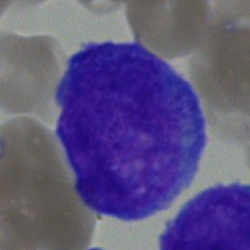

Q: What cell is this?
A: Blast.